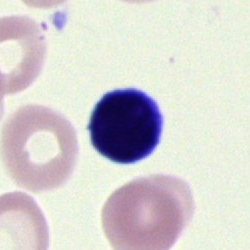 Q: What is shown here?
A: This is an artifact.